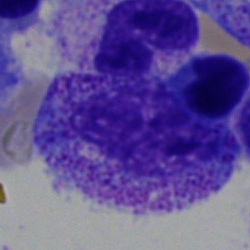
Single-cell crop from a bone marrow smear: progranulocyte.